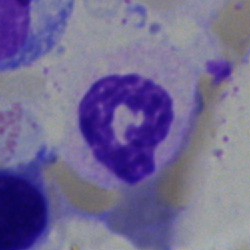Specimen: bone marrow aspirate smear.
Classification: polymorphonuclear neutrophil.